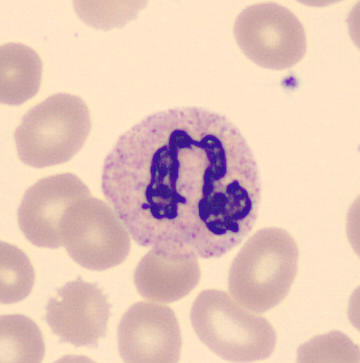
From a peripheral blood smear: a segmented neutrophil.